Bone marrow aspirate smear
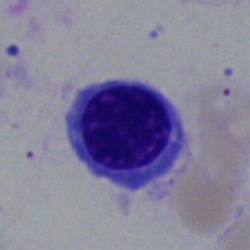
Q: What is the morphological classification of this cell?
A: It is a normoblast.